250 by 250 pixels. Bone marrow aspirate smear. 40× objective, oil immersion
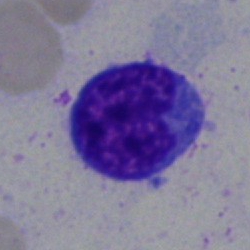
Showing a blast cell.